Bone marrow aspirate smear: 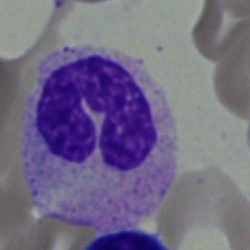

Showing a metamyelocyte.